Bone marrow smear: 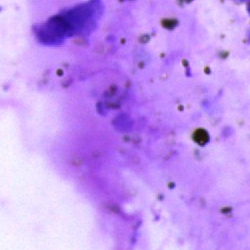Specimen: bone marrow smear.
Cell: artefact.